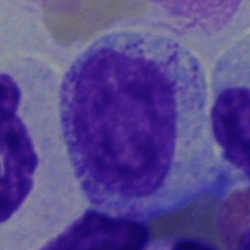

Impression → myelocyte.